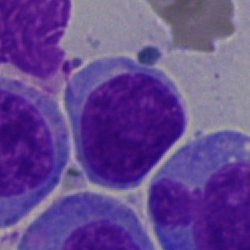
Q: What type of cell is this?
A: A lymphocyte.